Bone marrow aspirate smear:
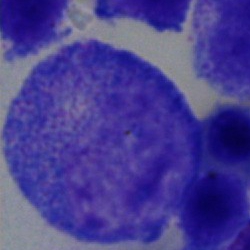 Q: What is shown here?
A: Progranulocyte.